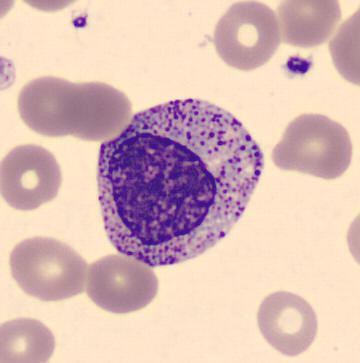Identified as a myelocyte. Acquisition: 360×363 · peripheral blood film · CellaVision DM96.